Bone marrow smear: 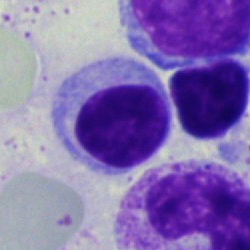Lymphocyte.